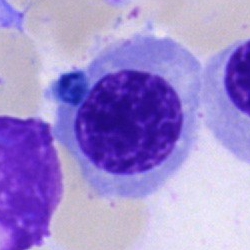Cell — erythroblast.